40× oil immersion · single-cell crop · bone marrow smear:
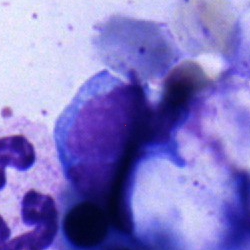 Lymphocyte.